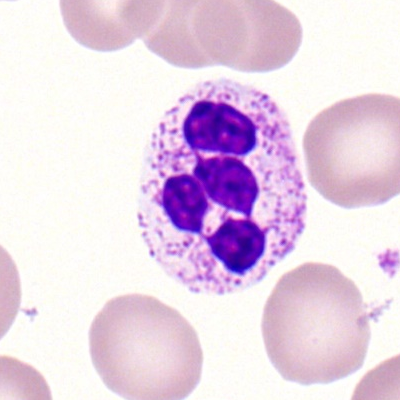
The cell type is neutrophil (segmented).